Bone marrow smear
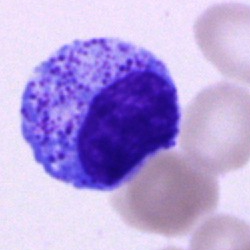 Specimen: bone marrow smear.
Cell type: myelocyte.
Lineage: myeloid.